Bone marrow smear: 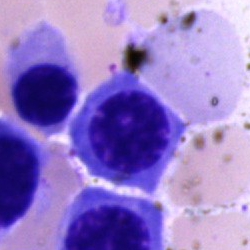 Showing a normoblast.